Brightfield, 100× oil-immersion objective. Peripheral blood smear. Romanowsky-type stain.
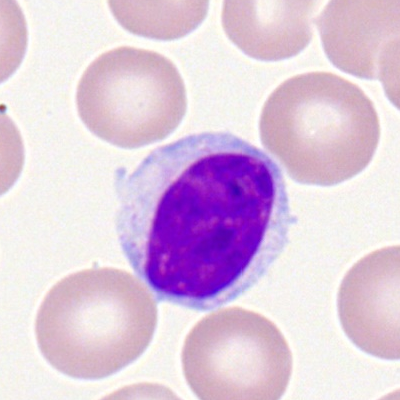 Specimen: peripheral blood smear.
Classification: lymphocyte.
Lineage: lymphoid.